250×250 px; bone marrow aspirate smear
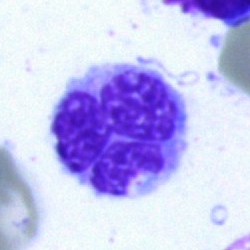

Impression → monocyte.